Field centered on one cell · bone marrow smear — 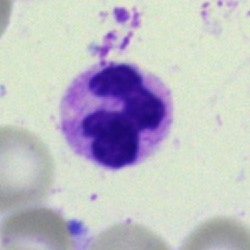
Q: What is shown here?
A: It is a polymorphonuclear neutrophil.